Bone marrow smear · cell of interest centered in the field — 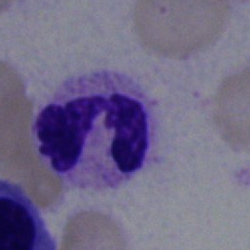 Cell type: neutrophil (segmented).